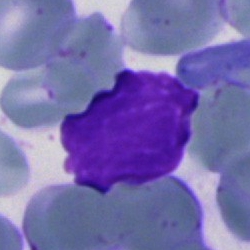
The cell shown is an artifact.